May-Grünwald-Giemsa stain. Bone marrow smear: 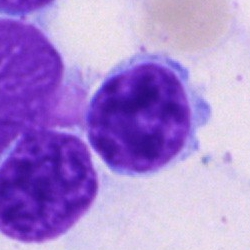

Specimen: bone marrow aspirate smear.
Morphological class: lymphocyte.